May-Grünwald-Giemsa stain; bone marrow smear: 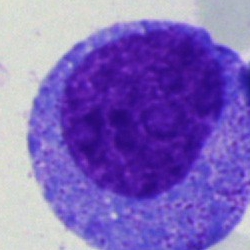
Q: What is the morphological classification of this cell?
A: A promyelocyte.